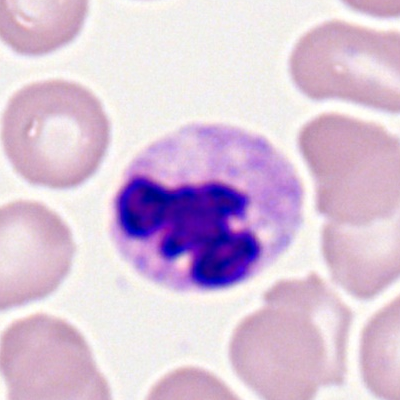 Specimen: peripheral blood smear.
Cell type: neutrophil (segmented).